MGG-stained. 250×250. Bone marrow smear — 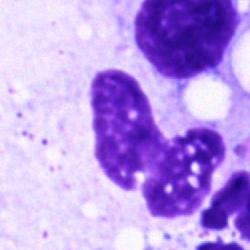
Specimen: bone marrow smear.
Morphological class: artefact.